Bone marrow aspirate smear · Pappenheim-stained:
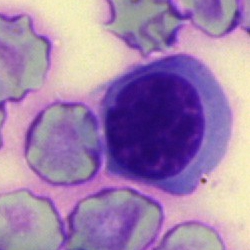
Showing a nucleated red blood cell.